Peripheral blood film:
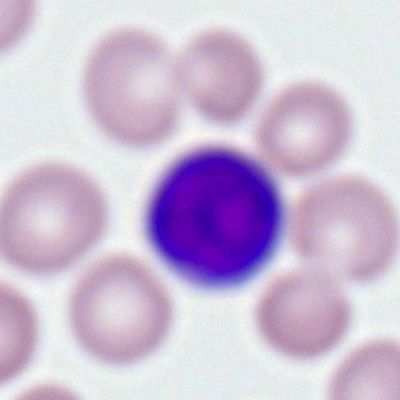
A typical lymphocyte.